Bone marrow aspirate smear. 250×250 px
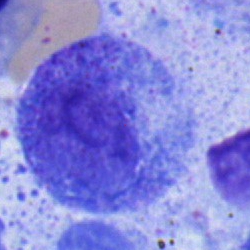
Specimen: bone marrow aspirate smear.
Classification: myelocyte.